40× oil immersion. Bone marrow aspirate smear: 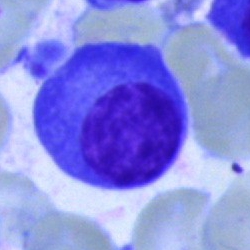 The classification is plasma cell.